Bone marrow aspirate smear — 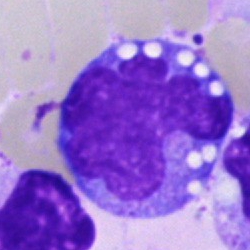

{"cell_type": "monocyte", "lineage": "myeloid"}